Bone marrow smear
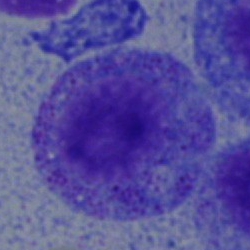
Impression → myelocyte.